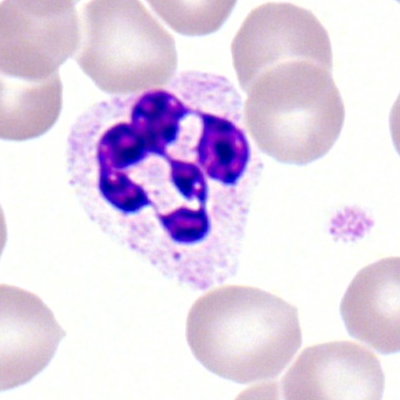Specimen: peripheral blood film.
Classification: segmented neutrophil.
Lineage: myeloid.